Bone marrow smear.
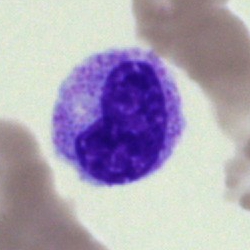

Specimen: bone marrow aspirate smear.
Cell type: metamyelocyte.
Lineage: myeloid.